Bone marrow aspirate smear · cell of interest centered in the field · Pappenheim-stained: 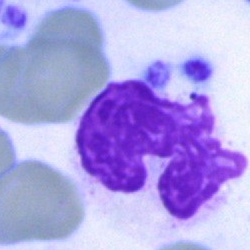 An artifact.